Bone marrow smear: 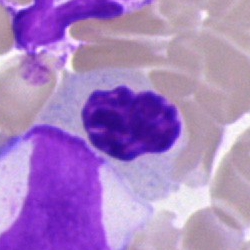Q: Identify the cell.
A: It is a nucleated red cell.